Pappenheim-stained; bone marrow aspirate smear — 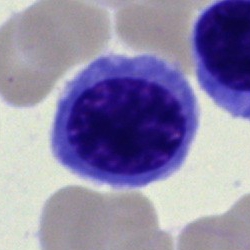Impression — nucleated red cell.